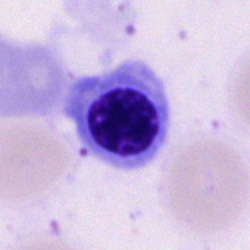Cell — nucleated red blood cell.